Cell of interest centered in the field; bone marrow smear — 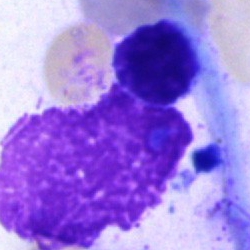 Cell type — artifact.